Bone marrow smear.
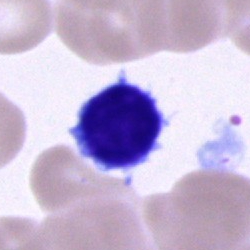 Cell: lymphocyte.